Peripheral blood film.
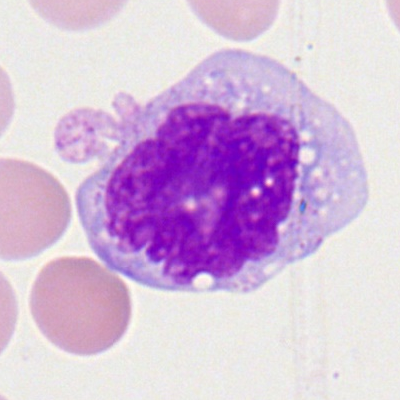 Morphological class: monocyte.